Bone marrow aspirate smear; cell of interest centered in the field
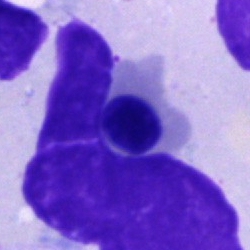Morphology → erythroblast.